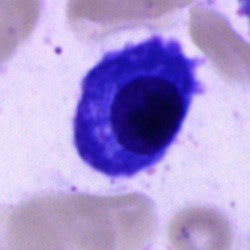

This is a plasma cell.